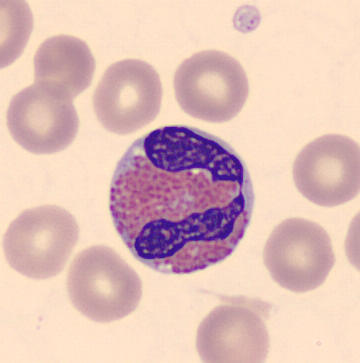 An eosinophilic granulocyte.